250 by 250 pixels. Bone marrow smear.
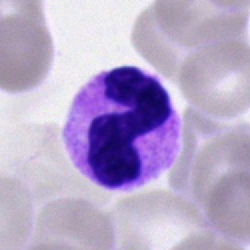Showing a stab cell.